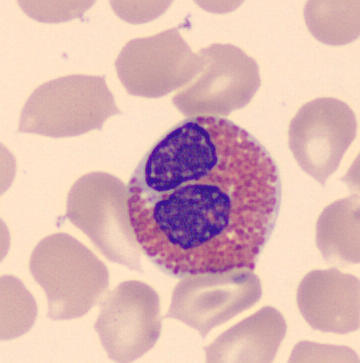
Impression → eosinophil. Peripheral blood smear.